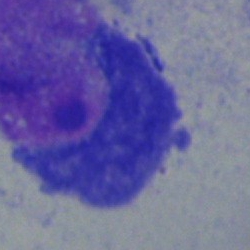

Classification — plasma cell.